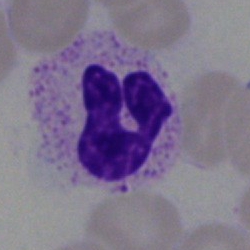Q: What is shown here?
A: A neutrophil (segmented).